Bone marrow aspirate smear — 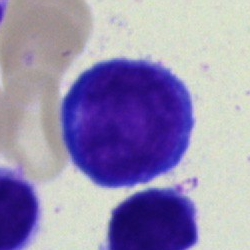
Morphology consistent with a lymphocyte.